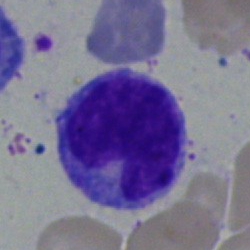 The cell type is monocyte.